Peripheral blood film; cropped around one cell — 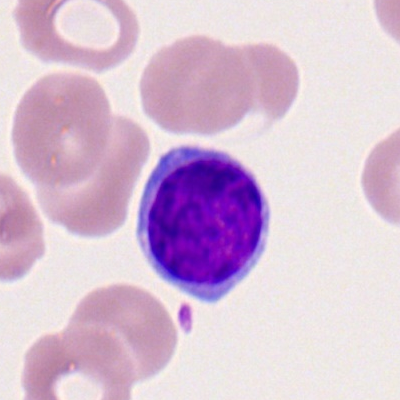 Morphology → typical lymphocyte.